Bone marrow smear:
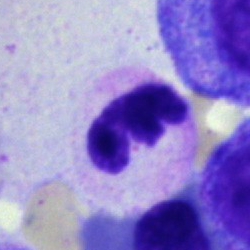 {"cell_type": "polymorphonuclear neutrophil", "lineage": "myeloid"}